Peripheral blood film
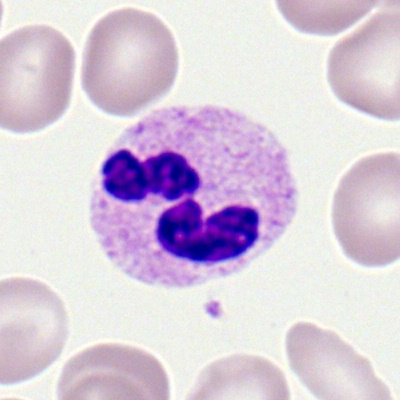Classification: polymorphonuclear neutrophil.